Bone marrow smear; single-cell crop: 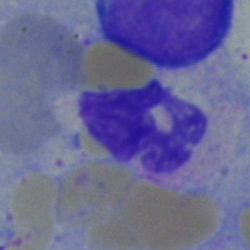 The cell is segmented neutrophil.